Bone marrow smear: 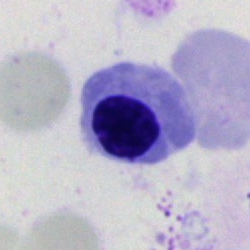Morphology consistent with an erythroblast.